Bone marrow smear:
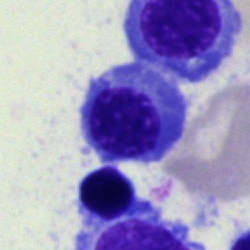 The classification is normoblast.